Peripheral blood smear; 400×400:
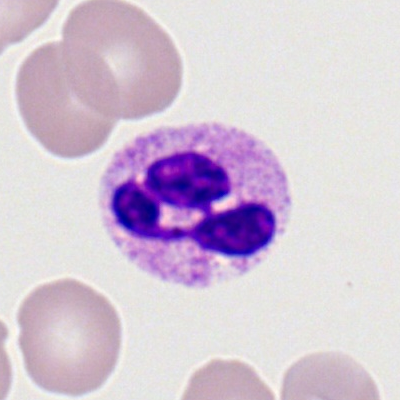Neutrophil (segmented).